Bone marrow aspirate smear: 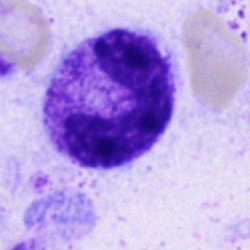
Q: What cell is this?
A: It is a band-form neutrophil.